Image size 250×250; bone marrow aspirate smear
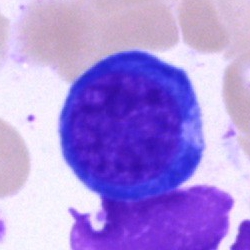
The cell shown is an erythroblast.